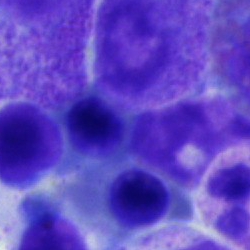 Morphology consistent with a nucleated red cell.